Image size 400×400. Peripheral blood film — 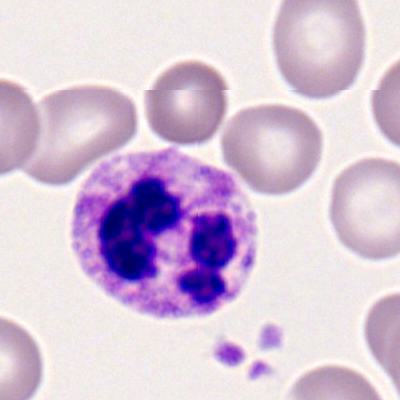 Cell = segmented neutrophil.